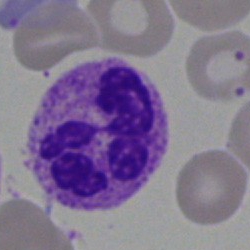 Classification — neutrophil (segmented).